Field centered on one cell · bone marrow smear
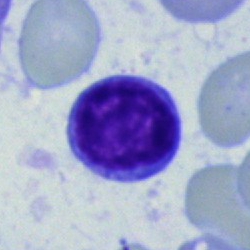 The cell shown is a lymphocyte.